Bone marrow smear · single-cell crop: 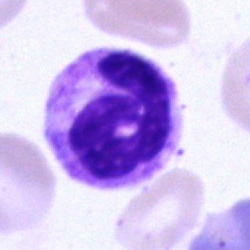Cell — segmented neutrophil.